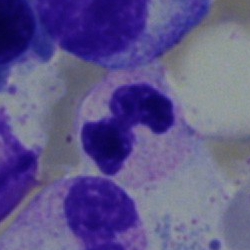

Classification = segmented neutrophil.